Bone marrow smear — 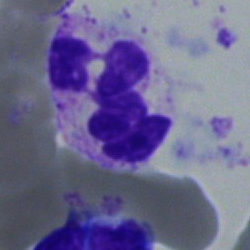
{"cell_type": "segmented neutrophil", "lineage": "myeloid"}